Pappenheim-stained · bone marrow smear · cropped around one cell — 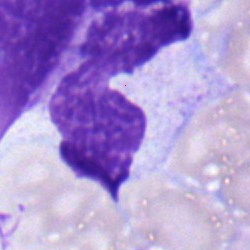
Cell = monocyte.